Peripheral blood film:
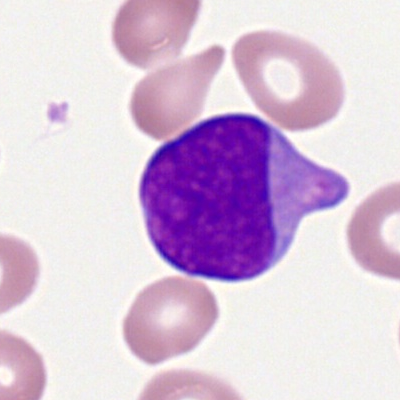
The classification is myeloid blast.